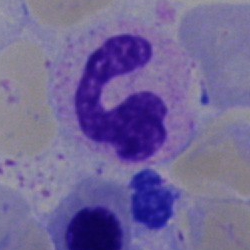
Specimen: bone marrow smear.
Cell type: polymorphonuclear neutrophil.
Lineage: myeloid.